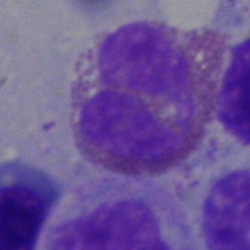

Impression — eosinophilic granulocyte.